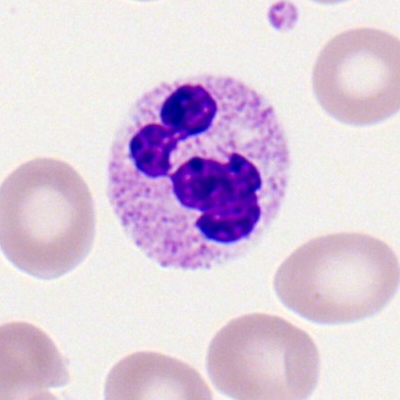
Segmented neutrophil.